Bone marrow aspirate smear:
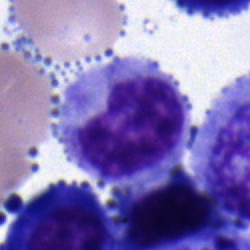Cell at the center identified as a metamyelocyte.